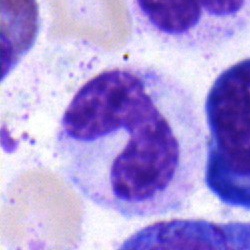

Impression — neutrophil (band).